Cell of interest centered in the field. Bone marrow aspirate smear. MGG-stained
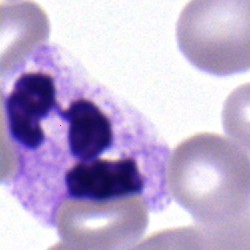

Morphology consistent with a neutrophil (segmented).